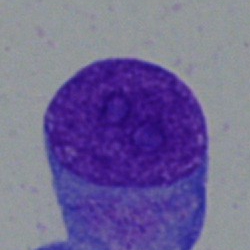 The cell is blast.